Bone marrow aspirate smear
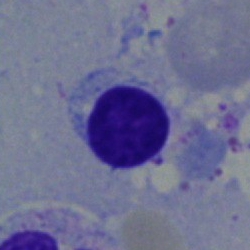

The cell shown is a lymphocyte.